Field centered on one cell; bone marrow smear.
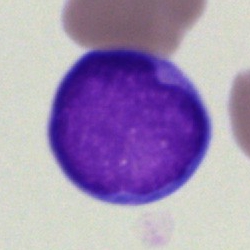

{"cell_type": "blast"}